Bone marrow aspirate smear · 40× oil immersion
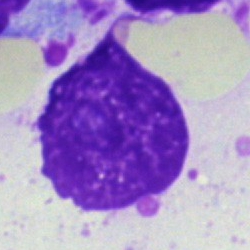Morphological class — artifact.